Bone marrow aspirate smear. 40× objective, oil immersion.
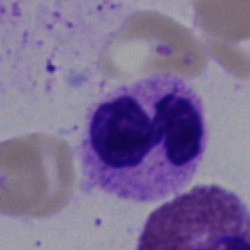 The cell shown is a polymorphonuclear neutrophil.